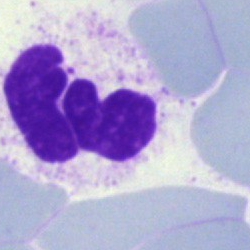The cell is segmented neutrophil.